Bone marrow smear — 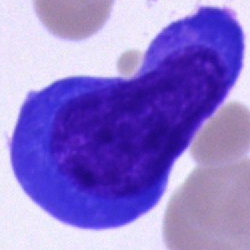Morphology consistent with a plasmacyte.